Bone marrow aspirate smear:
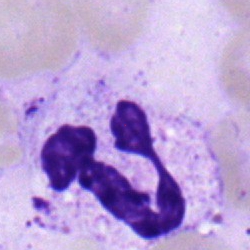
Q: Identify the cell.
A: Polymorphonuclear neutrophil.